Pappenheim-stained. Bone marrow smear: 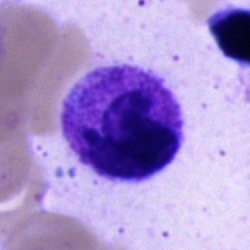This is a segmented neutrophil.